Cell of interest centered in the field. 40× objective, oil immersion. Bone marrow smear — 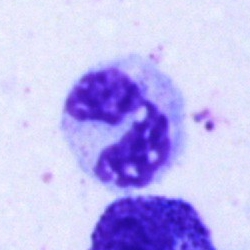Q: Which cell type is shown here?
A: This is a neutrophil (segmented).